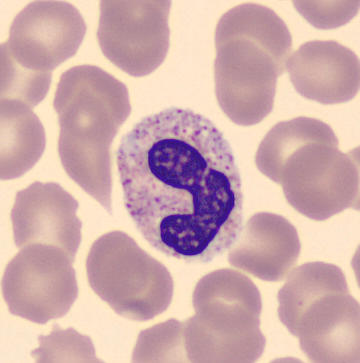Image: Peripheral blood film. Automated cell imaging (CellaVision DM96). Cell at the center identified as a neutrophil (band).